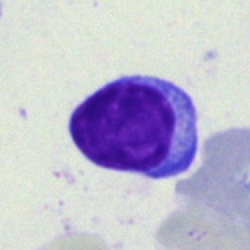
This is a lymphocyte.